Bone marrow smear; single-cell crop
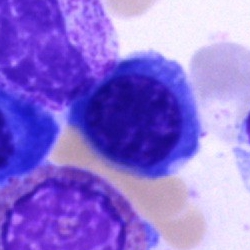 Cell — erythroblast.